Bone marrow aspirate smear: 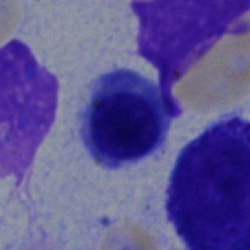
Impression — nucleated red blood cell.